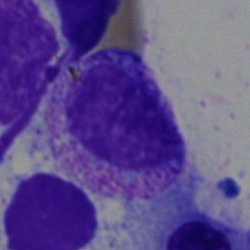

Morphological class — myelocyte.